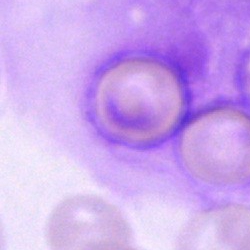Cell at the center identified as an artifact.